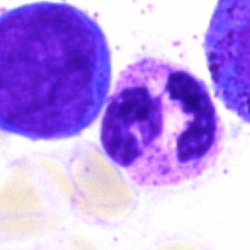
Morphology consistent with a segmented neutrophil.